Bone marrow smear.
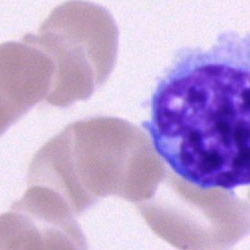 This is a monocyte.